Bone marrow aspirate smear:
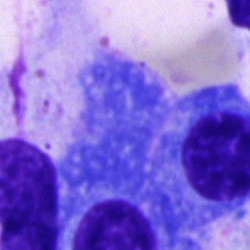
This is a plasmacyte.